MGG-stained. Bone marrow aspirate smear. 250 by 250 pixels.
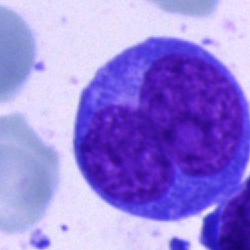Cell: blast.